M8 digital microscope (Precipoint), 100× oil immersion · peripheral blood film:
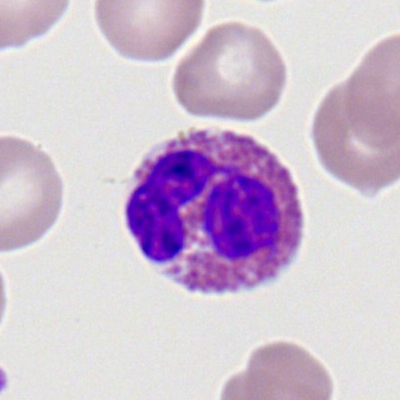Q: What cell is this?
A: Eosinophilic granulocyte.